Bone marrow aspirate smear — 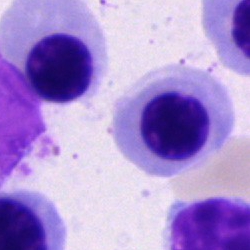

Cell = nucleated red blood cell.